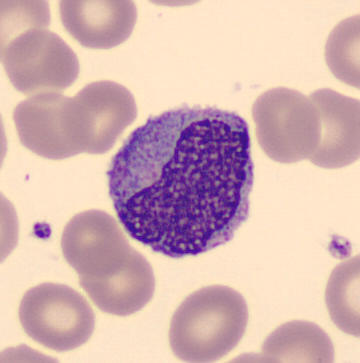A monocyte.
Image: Peripheral blood smear.